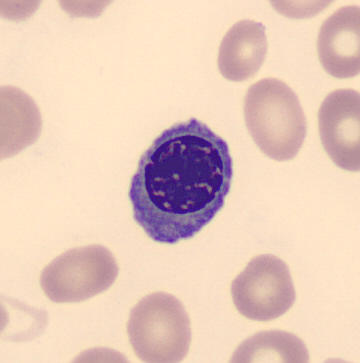Morphological class: erythroblast. Single-cell crop · peripheral blood smear.